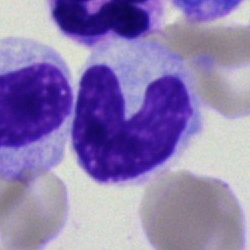
Cell: stab cell.